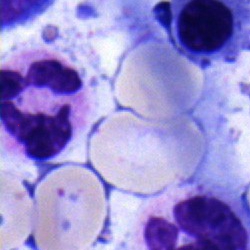

Bone marrow aspirate smear, cell at the center — segmented neutrophil.